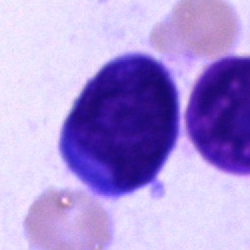Bone marrow aspirate smear, cell at the center — blast cell.